Bone marrow smear; May-Grünwald-Giemsa/Pappenheim stain.
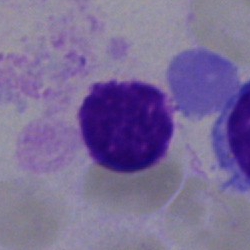
Q: What type of cell is this?
A: This is a lymphocyte.